Bone marrow smear:
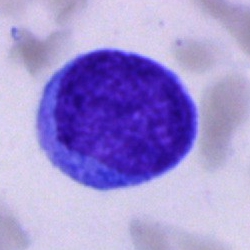
Q: What type of cell is this?
A: This is an unidentifiable cell.